Bone marrow smear
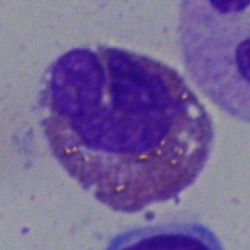
Classification: eosinophil.